Bone marrow smear — 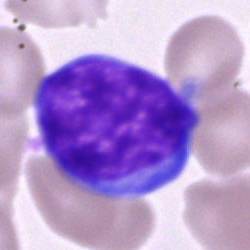
Blast.